Bone marrow smear.
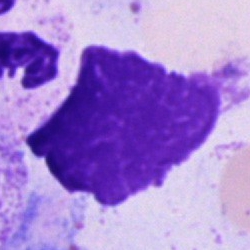

An artifact.